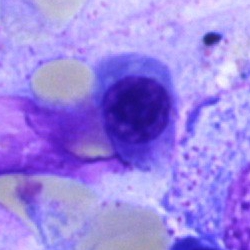Showing a nucleated red blood cell.